Single-cell crop · 250×250 px · bone marrow smear — 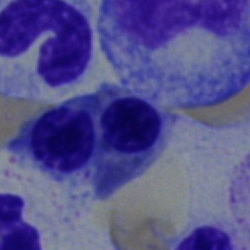 Cell at the center identified as an erythroblast.